Bone marrow aspirate smear:
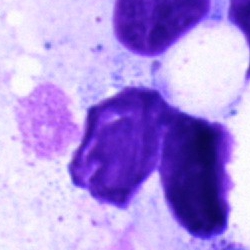
An artefact.